250×250 · bone marrow aspirate smear · Pappenheim-stained: 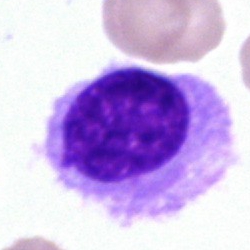

Cell: hairy cell.